Bone marrow smear. Field centered on one cell: 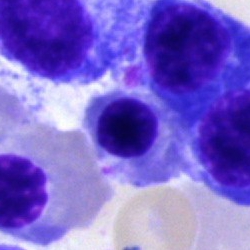
Morphological class = normoblast.